May-Grünwald-Giemsa/Pappenheim stain; bone marrow aspirate smear — 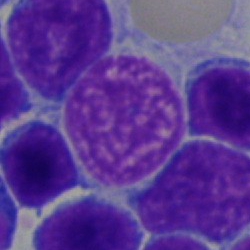
The cell shown is a lymphocyte.